Image size 250×250; bone marrow smear; field centered on one cell: 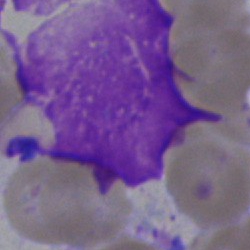

The cell shown is an artifact.